May-Grünwald-Giemsa stain; bone marrow smear.
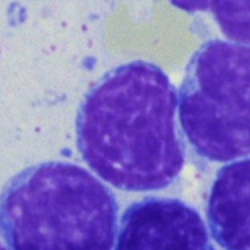Classification — lymphocyte.